Bone marrow smear:
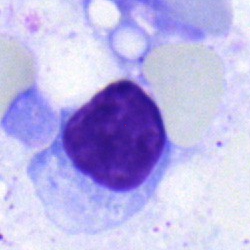 This is a lymphocyte.